Bone marrow smear: 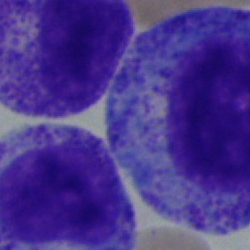 {"cell_type": "progranulocyte", "lineage": "myeloid"}